Bone marrow aspirate smear — 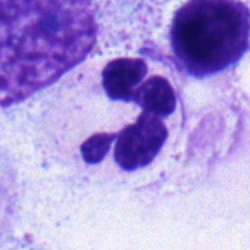

Cell at the center identified as a segmented neutrophil.